Peripheral blood smear. Field centered on one cell.
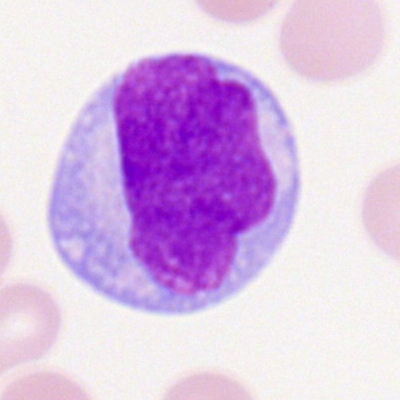
Morphology — monocyte.